Bone marrow aspirate smear — 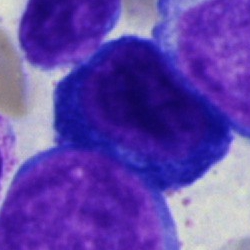 An erythroblast.